Bone marrow aspirate smear. Single-cell crop — 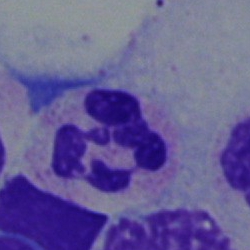

Q: What type of cell is this?
A: It is a polymorphonuclear neutrophil.